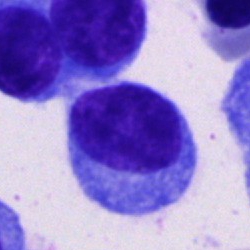Bone marrow aspirate smear, cell at the center — plasma cell.